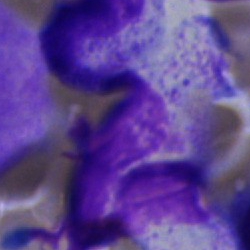
Cell: artefact.